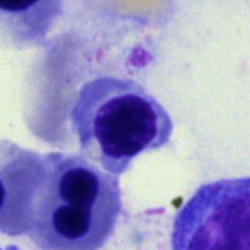 Impression — erythroblast.